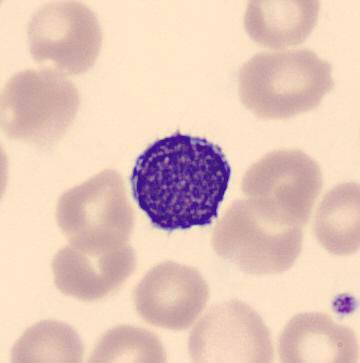 Lymphocyte.